Cropped around one cell. Bone marrow smear:
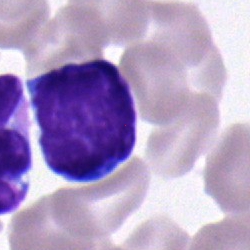 Q: What type of cell is this?
A: Lymphocyte.